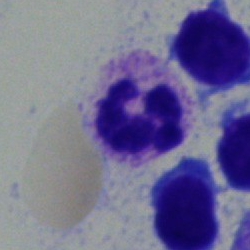 Showing a segmented neutrophil.